Bone marrow aspirate smear: 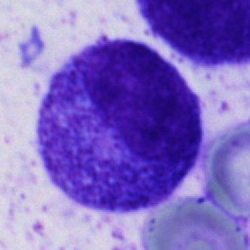Showing a promyelocyte.